Bone marrow smear: 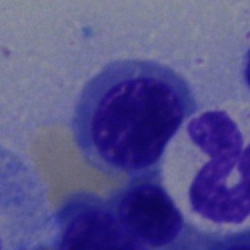Cell: nucleated red blood cell.